Bone marrow aspirate smear: 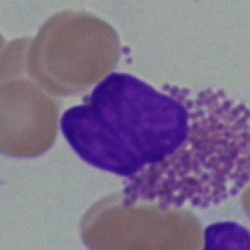

Specimen: bone marrow aspirate smear.
Morphological class: eosinophil.
Lineage: myeloid.